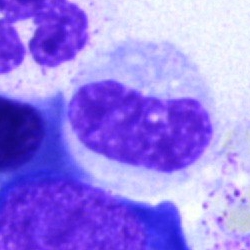Q: Which cell type is shown here?
A: It is a stab cell.